Brightfield, 100× oil-immersion objective. Cell of interest centered in the field. Peripheral blood smear:
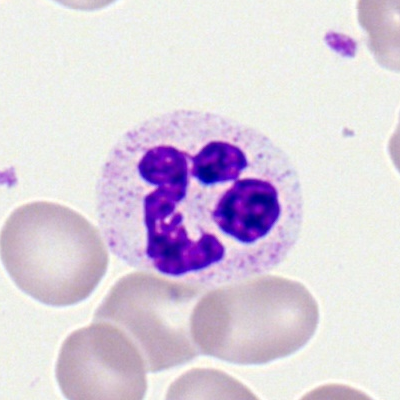Classification: neutrophil (segmented).